Bone marrow smear
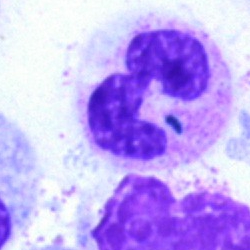
Q: Identify the cell.
A: Polymorphonuclear neutrophil.